Bone marrow aspirate smear:
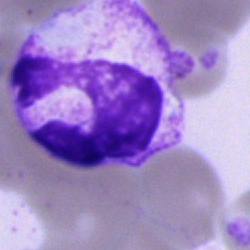 Morphology — segmented neutrophil.